Bone marrow smear; 250×250; field centered on one cell — 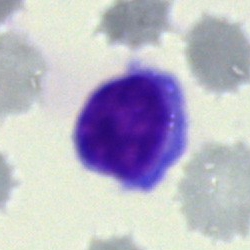Lymphocyte.